Peripheral blood film:
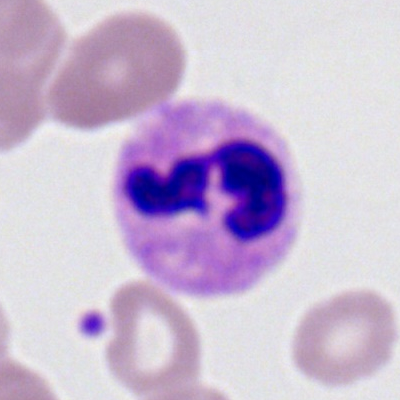
{"cell_type": "segmented neutrophil", "lineage": "myeloid"}